Cropped around one cell; brightfield, 40× oil-immersion objective; bone marrow aspirate smear — 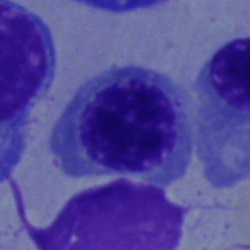 {"cell_type": "normoblast", "lineage": "erythroid"}